Cropped around one cell; bone marrow aspirate smear; image size 250×250
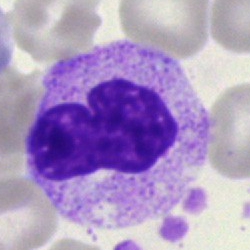
Cell at the center identified as a band-form neutrophil.